Bone marrow aspirate smear
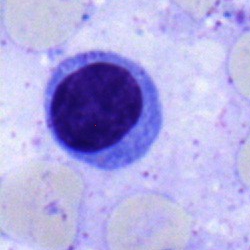 Morphology consistent with a lymphocyte.